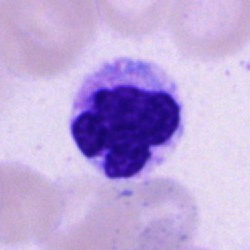 Cell type — neutrophil (segmented).